Bone marrow smear. May-Grünwald-Giemsa/Pappenheim stain.
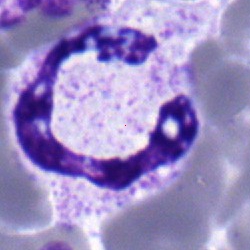This is a polymorphonuclear neutrophil.